May-Grünwald-Giemsa/Pappenheim stain · bone marrow smear
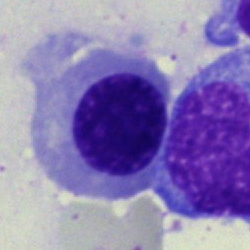
The cell type is nucleated red cell.